Bone marrow aspirate smear; field centered on one cell: 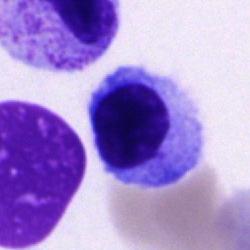

Unidentifiable cell.